250 by 250 pixels. Bone marrow aspirate smear. MGG-stained
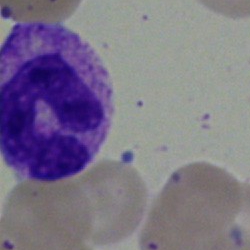

Cell at the center identified as a segmented neutrophil.